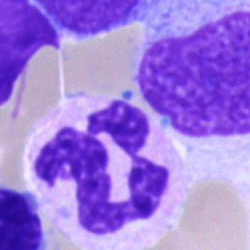 Classification: neutrophil (segmented).